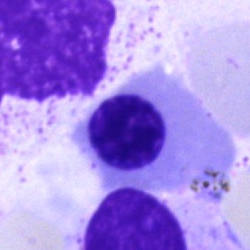

Nucleated red cell.